Bone marrow smear
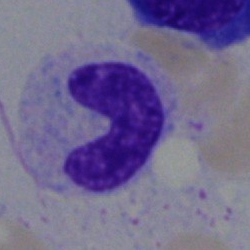Specimen: bone marrow smear.
Morphological class: neutrophil (band).
Lineage: myeloid.